Bone marrow smear
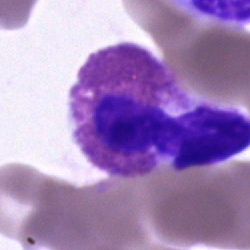The cell shown is an eosinophilic granulocyte.